Bone marrow smear
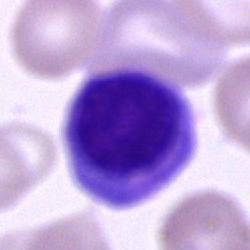

A lymphocyte.